Image size 250×250. Cell of interest centered in the field. Bone marrow aspirate smear — 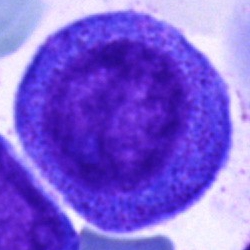

Cell at the center identified as a myelocyte.